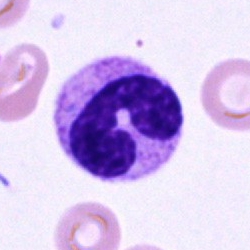 Morphology — polymorphonuclear neutrophil.